250×250 px; bone marrow aspirate smear; 40× objective, oil immersion
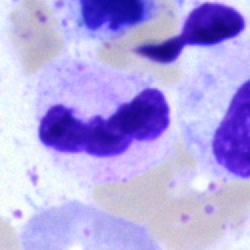Specimen: bone marrow aspirate smear.
Cell type: polymorphonuclear neutrophil.
Lineage: myeloid.